Pappenheim-stained. 40× objective, oil immersion. Bone marrow smear — 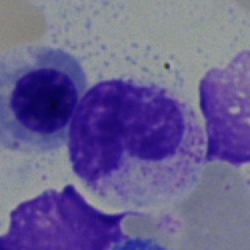
Morphology → metamyelocyte.